Field centered on one cell · bone marrow smear
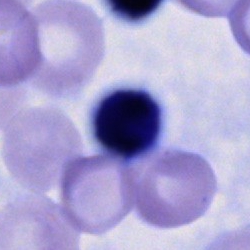Cell — unidentifiable cell.